Bone marrow aspirate smear
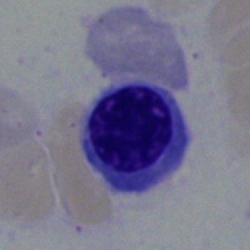The cell type is erythroblast.